Peripheral blood film: 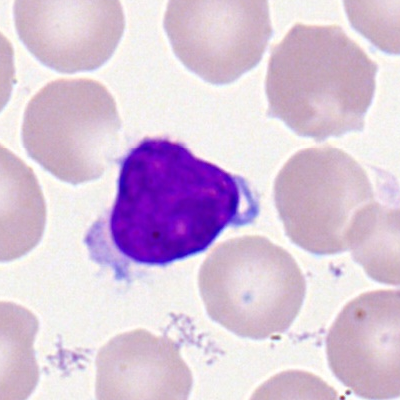 The cell is typical lymphocyte.